250×250 px. Bone marrow aspirate smear.
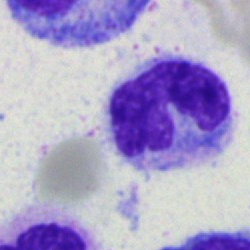 The cell shown is a monocyte.